Peripheral blood film.
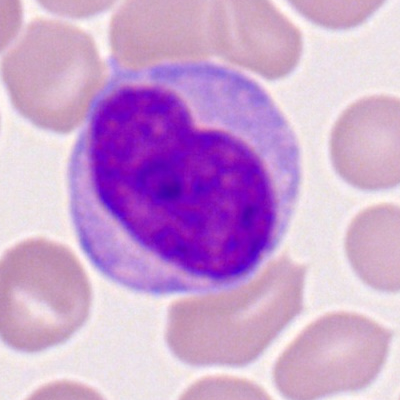 {"cell_type": "monocyte", "lineage": "myeloid"}